Bone marrow aspirate smear · cropped around one cell · Pappenheim-stained — 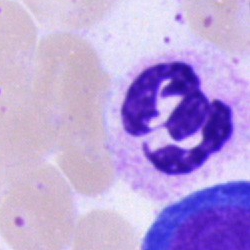
Q: What is shown here?
A: Neutrophil (segmented).